Image size 250×250; bone marrow smear:
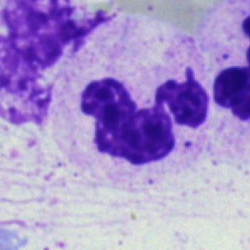 The cell shown is a polymorphonuclear neutrophil.